Peripheral blood smear:
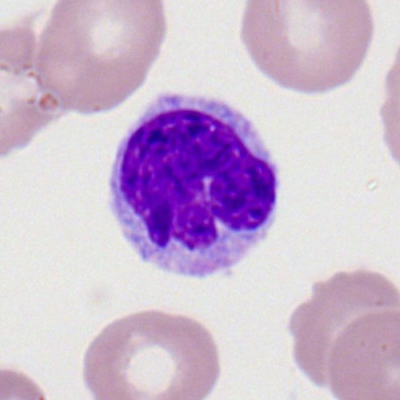Morphology — monocyte.